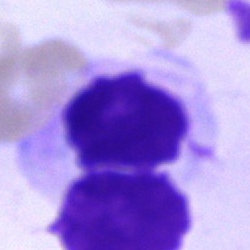 Bone marrow smear showing an artifact.